May-Grünwald-Giemsa/Pappenheim stain; bone marrow aspirate smear:
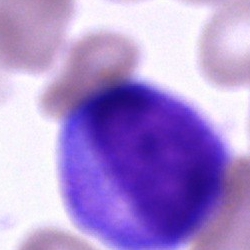

Morphology consistent with a blast.